Bone marrow smear — 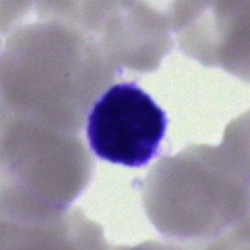
Classification: lymphocyte.